Image size 250×250; bone marrow smear.
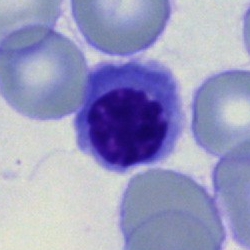 Q: What type of cell is this?
A: Nucleated red blood cell.